Image size 400×400. Peripheral blood smear: 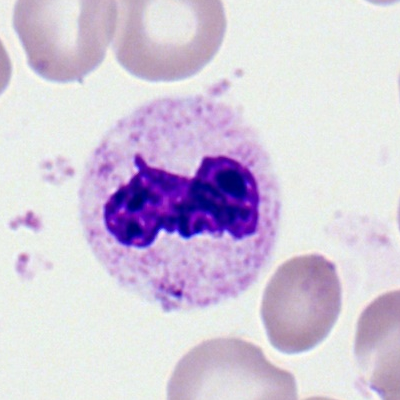Cell at the center identified as a polymorphonuclear neutrophil.